Peripheral blood smear; 360×363.
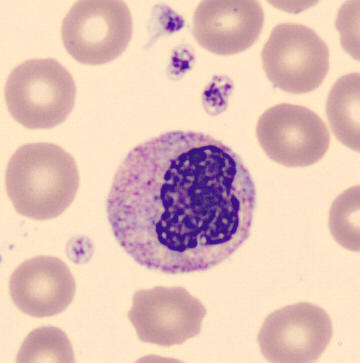 A metamyelocyte.